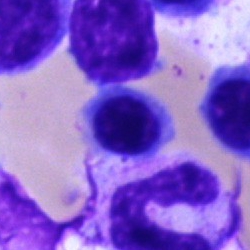
Specimen: bone marrow smear.
Cell: nucleated red blood cell.
Lineage: erythroid.